Brightfield microscopy, 40× oil immersion; bone marrow aspirate smear.
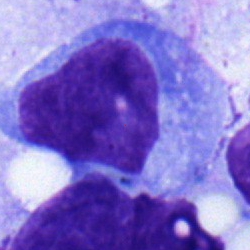 Q: What is the morphological classification of this cell?
A: A monocyte.